Bone marrow aspirate smear. MGG-stained. 250×250 px — 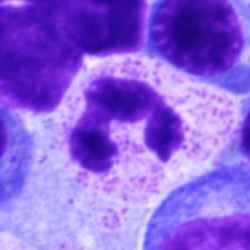
Impression — polymorphonuclear neutrophil.